Field centered on one cell · bone marrow aspirate smear
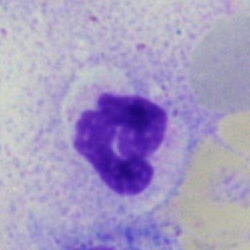A neutrophil (segmented).